Field centered on one cell · bone marrow smear.
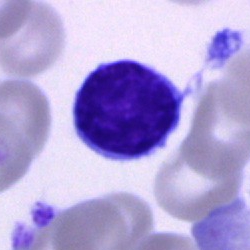
Q: What is the morphological classification of this cell?
A: Lymphocyte.